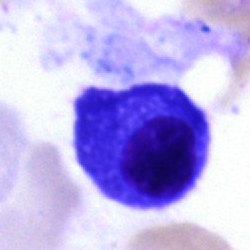

Cell type = plasma cell.